M8 digital microscope (Precipoint), 100× oil immersion · peripheral blood smear:
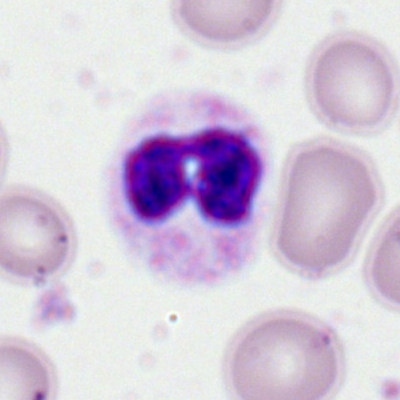Cell type — polymorphonuclear neutrophil.